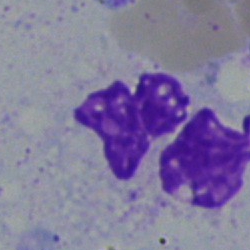

{"cell_type": "neutrophil (segmented)"}